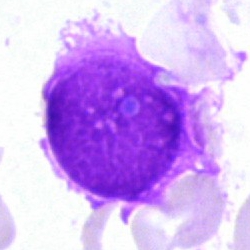
Cell type — artifact.